Peripheral blood film — 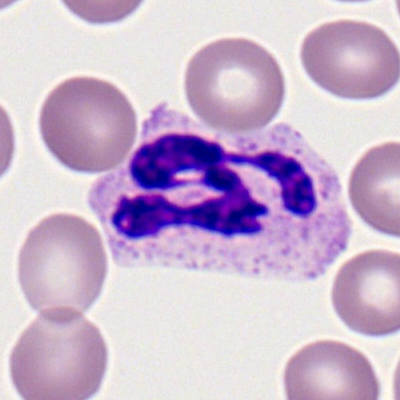Cell type = polymorphonuclear neutrophil.